Cropped around one cell; bone marrow smear; 250×250 — 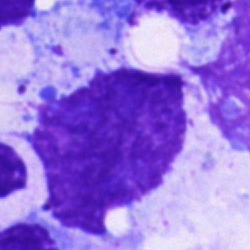 The cell shown is an artefact.